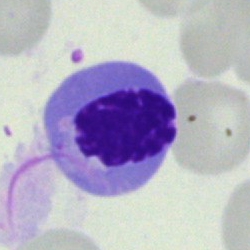
Single-cell crop from a bone marrow smear: normoblast.